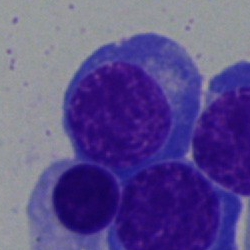

Bone marrow smear showing a plasmacyte.